Bone marrow aspirate smear. Single-cell crop. Image size 250×250 — 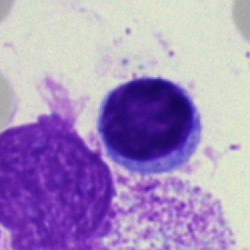Cell type = lymphocyte.